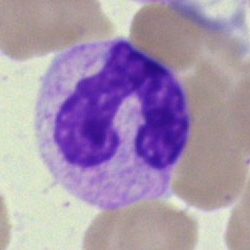
Specimen: bone marrow aspirate smear.
Morphological class: neutrophil (band).